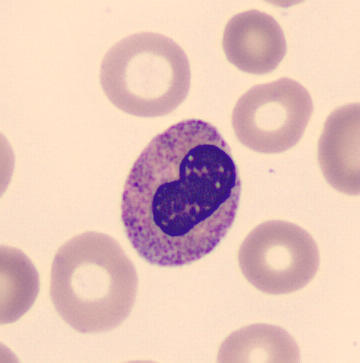 Morphology → band neutrophil. Peripheral blood smear.